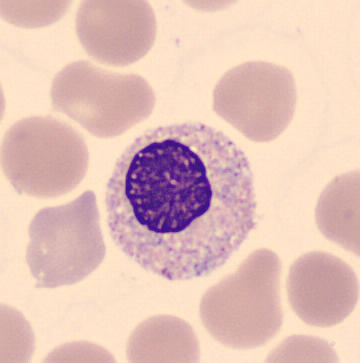Morphological class — myelocyte.
Single-cell crop · peripheral blood smear · 360×363 px.